Bone marrow smear — 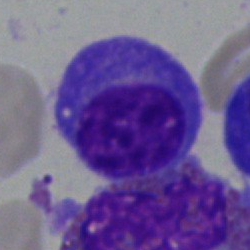 This is a plasma cell.